Bone marrow smear: 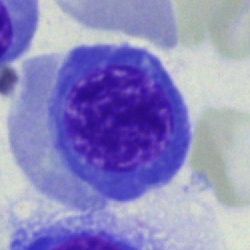
Classification: erythroblast.